Bone marrow smear:
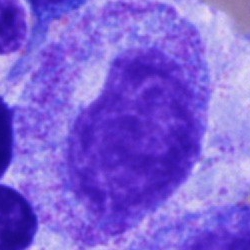

The cell shown is a promyelocyte.